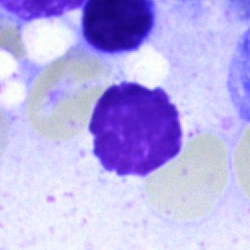Cell type — artifact.